40× oil immersion. 250×250 px. Bone marrow smear: 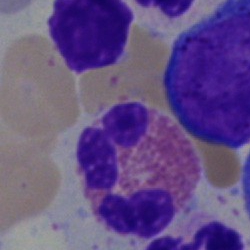

Showing an eosinophilic granulocyte.